Bone marrow smear — 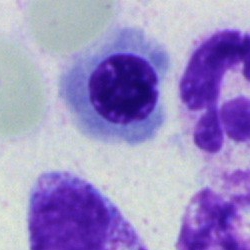
Nucleated red cell.